Bone marrow aspirate smear
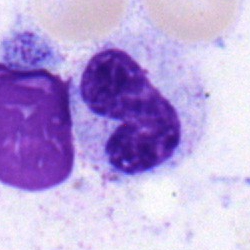
Cell type = band neutrophil.